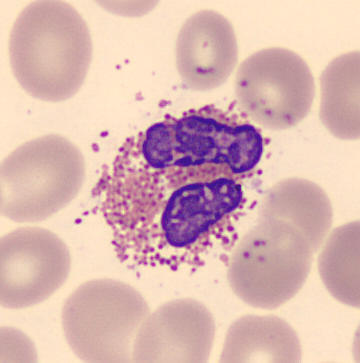 Classification: eosinophilic granulocyte.